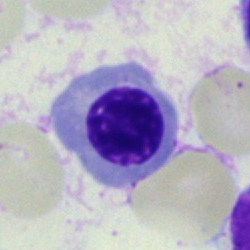 This is an erythroblast.